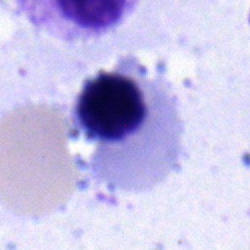
Q: Identify the cell.
A: It is an erythroblast.